Bone marrow smear · single-cell crop · 250×250 px
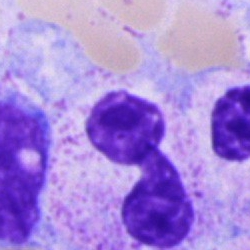The classification is neutrophil (segmented).